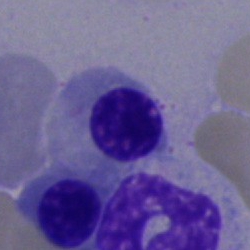Bone marrow smear showing an erythroblast.